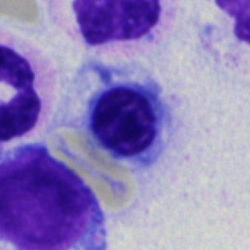

Morphological class — normoblast.